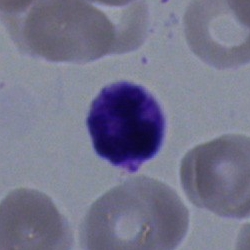 Morphological class: segmented neutrophil.